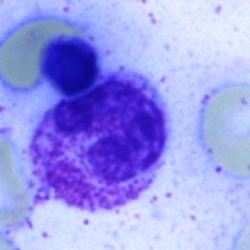 Morphological class: polymorphonuclear neutrophil.